Bone marrow aspirate smear:
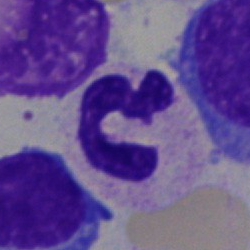
Q: What cell is this?
A: A neutrophil (segmented).